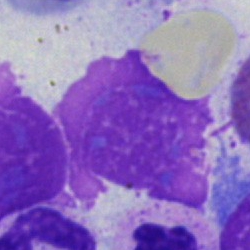Impression — artefact.